Bone marrow aspirate smear · MGG-stained: 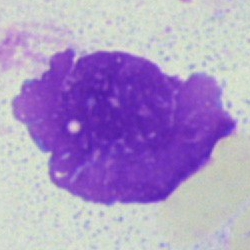
Cell type — artifact.